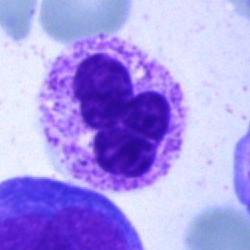Q: What is the morphological classification of this cell?
A: A polymorphonuclear neutrophil.